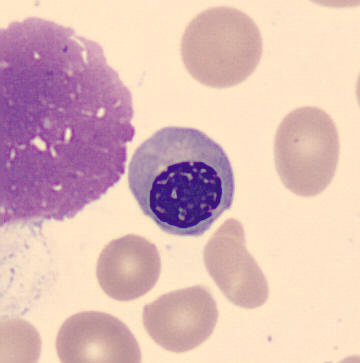 Cell type — normoblast. Image: 360 by 363 pixels; peripheral blood smear.